Bone marrow smear · 40× oil immersion:
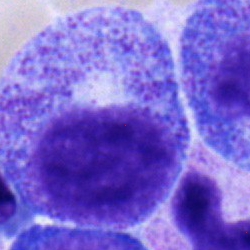 The cell type is progranulocyte.